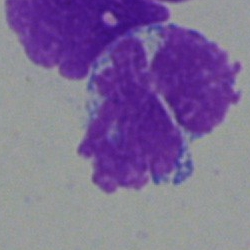

The cell shown is an artefact.